Peripheral blood film: 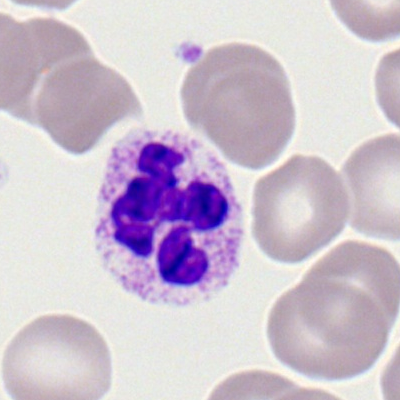
Morphology consistent with a polymorphonuclear neutrophil.